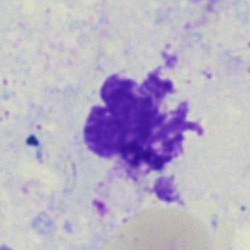

Classification — artifact.